Bone marrow aspirate smear; May-Grünwald-Giemsa stain; cropped around one cell:
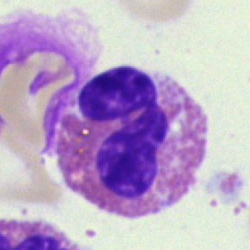
Morphology consistent with an eosinophil.